Bone marrow aspirate smear; single-cell crop: 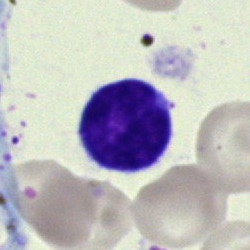 A lymphocyte.